Brightfield microscopy, 40× oil immersion. Bone marrow smear.
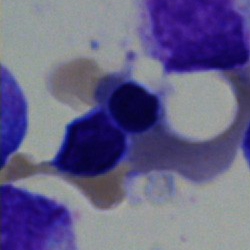
Specimen: bone marrow aspirate smear.
Morphological class: erythroblast.